250×250 px; bone marrow smear:
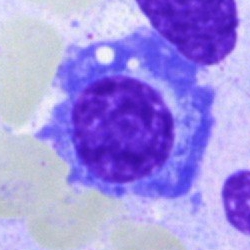Showing a plasmacyte.